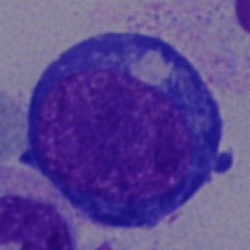Cell = proerythroblast.